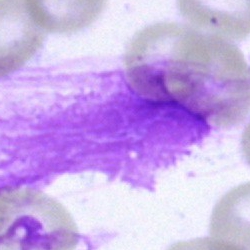 Impression — artifact.